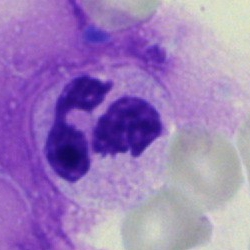A segmented neutrophil.